Field centered on one cell; bone marrow smear; 250 by 250 pixels — 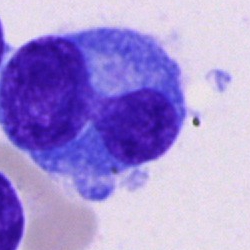

Specimen: bone marrow aspirate smear.
Cell: plasma cell.
Lineage: lymphoid.